May-Grünwald-Giemsa stain; bone marrow aspirate smear; cell of interest centered in the field
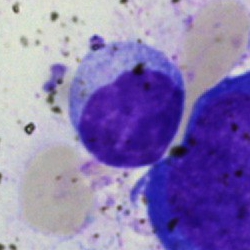

Q: What cell is this?
A: This is a lymphocyte.